Bone marrow aspirate smear. 40× oil immersion. Pappenheim-stained:
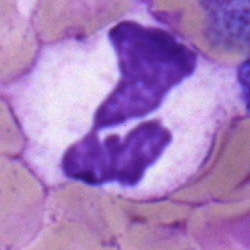
{"cell_type": "neutrophil (segmented)"}